Bone marrow smear. Brightfield microscopy, 40× oil immersion
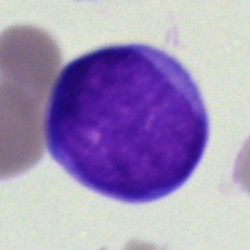
Impression → blast cell.